Bone marrow aspirate smear — 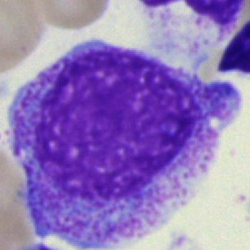Specimen: bone marrow aspirate smear.
Cell: myelocyte.
Lineage: myeloid.